Bone marrow aspirate smear — 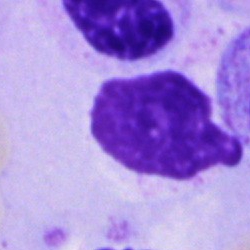

Morphological class — artifact.